Bone marrow smear — 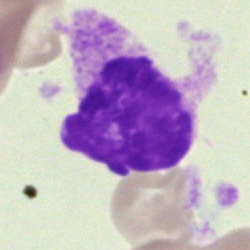 Specimen: bone marrow smear.
Cell: unidentifiable cell.